Peripheral blood smear; field centered on one cell
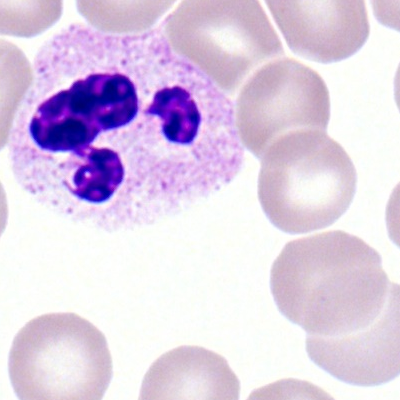

A neutrophil (segmented).